Bone marrow aspirate smear
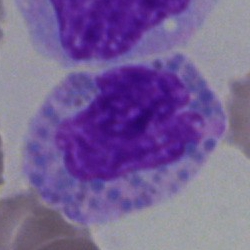
Classification: myelocyte.